40× objective, oil immersion. Bone marrow smear — 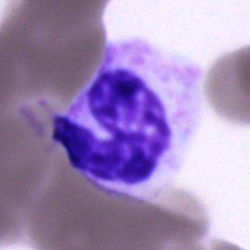
The cell shown is a neutrophil (segmented).